Brightfield microscopy, 40× oil immersion · bone marrow smear — 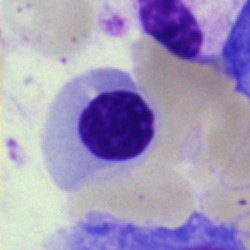 Specimen: bone marrow smear.
Morphological class: nucleated red cell.